Bone marrow aspirate smear:
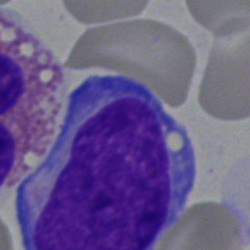This is a blast cell.